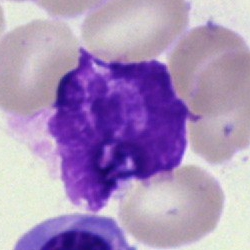

Impression → artifact.